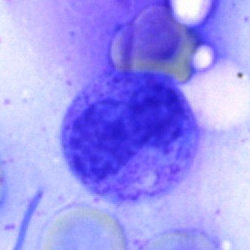

Single-cell crop from a bone marrow smear: metamyelocyte.